Bone marrow aspirate smear
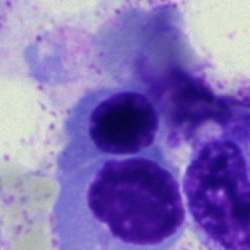

Specimen: bone marrow aspirate smear.
Classification: nucleated red cell.